Image size 250×250; bone marrow smear — 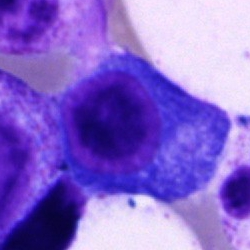

A plasmacyte.